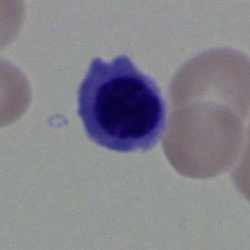 This is an erythroblast.